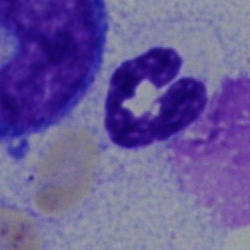 Q: What cell is this?
A: A polymorphonuclear neutrophil.